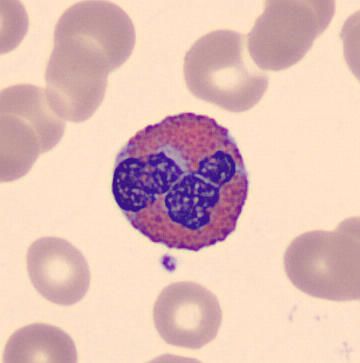Specimen: peripheral blood smear.
Cell type: eosinophilic granulocyte.